Cell of interest centered in the field; bone marrow aspirate smear; 40× oil immersion — 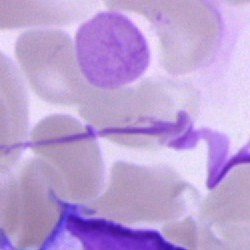 Classification: artifact.